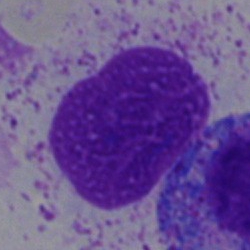
This is an artefact.